Bone marrow smear; field centered on one cell; May-Grünwald-Giemsa/Pappenheim stain:
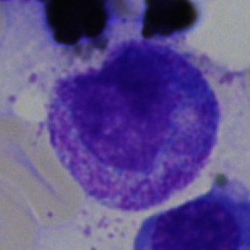
Impression → myelocyte.